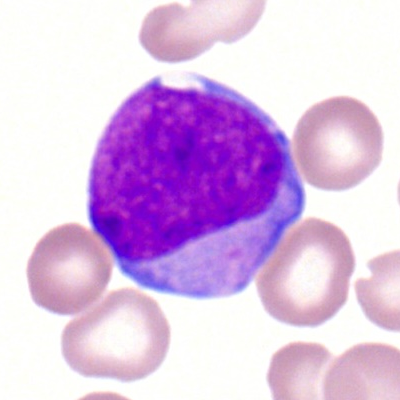Q: What is shown here?
A: This is a myeloblast.